Bone marrow aspirate smear.
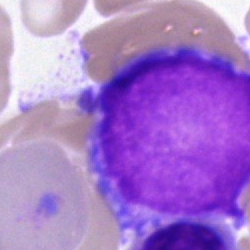 The classification is blast.